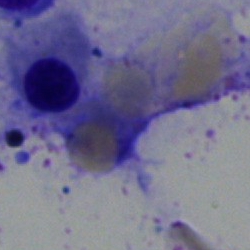 Bone marrow aspirate smear, cell at the center — nucleated red blood cell.